Bone marrow aspirate smear:
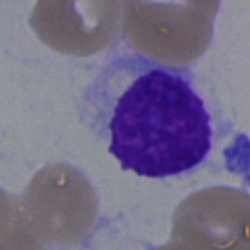 The cell shown is an artefact.